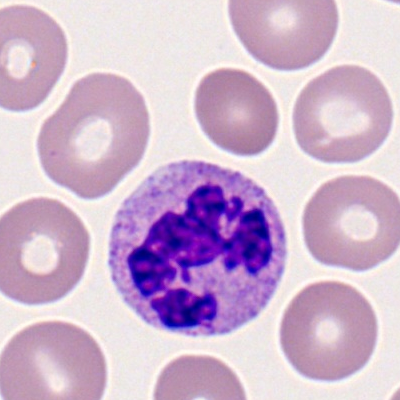

Peripheral blood smear showing a neutrophil (segmented).